Bone marrow aspirate smear; May-Grünwald-Giemsa stain; image size 250×250: 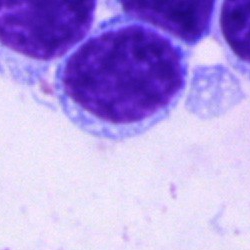Lymphocyte.